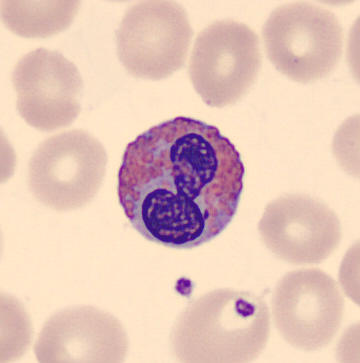
Cell type = eosinophilic granulocyte.

Preparation: Cell of interest centered in the field. Imaged on a CellaVision DM96 analyser. Peripheral blood film.